Bone marrow aspirate smear · May-Grünwald-Giemsa/Pappenheim stain: 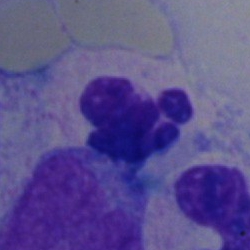
Q: Which cell type is shown here?
A: A neutrophil (segmented).